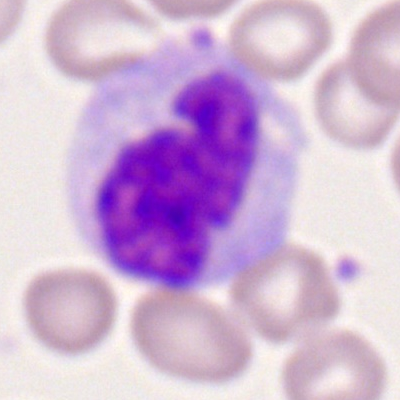

Q: Which cell type is shown here?
A: This is a monocyte.